Bone marrow aspirate smear.
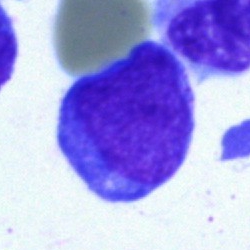
Morphological class — blast cell.